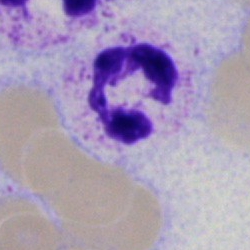Cell: neutrophil (segmented).